250×250 px; bone marrow smear; May-Grünwald-Giemsa/Pappenheim stain — 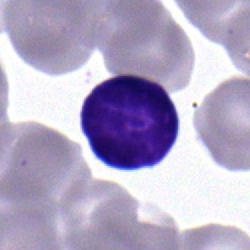
Specimen: bone marrow smear.
Cell: lymphocyte.
Lineage: lymphoid.